40× objective, oil immersion. Bone marrow smear — 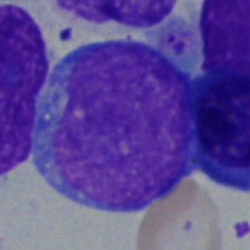
The cell type is blast.